Bone marrow smear: 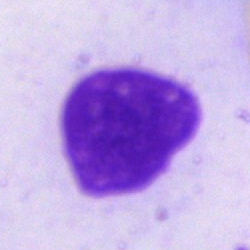
Classification: artifact.